Cropped around one cell; bone marrow smear: 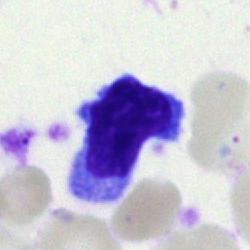
The cell shown is a lymphocyte.